40× objective, oil immersion. Bone marrow smear:
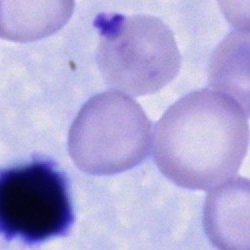

Morphology consistent with an unidentifiable cell.